Bone marrow smear:
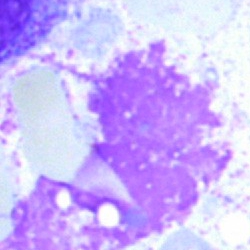
Cell type: artifact.